Romanowsky stain. Peripheral blood film — 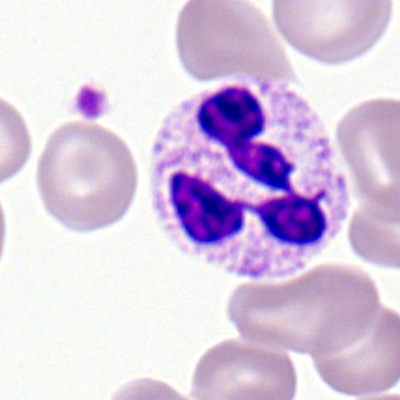Q: What cell is this?
A: A neutrophil (segmented).